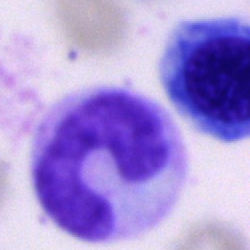

Q: What is shown here?
A: Band-form neutrophil.